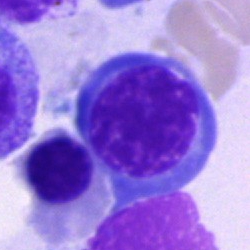

Cell type — nucleated red blood cell.